Field centered on one cell; 40× objective, oil immersion; bone marrow smear
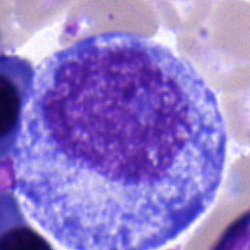
Cell type — promyelocyte.